Peripheral blood smear: 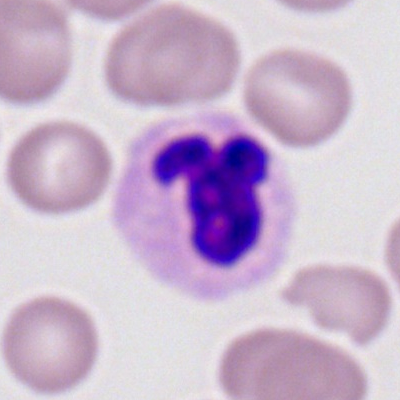 Q: What cell is this?
A: A neutrophil (segmented).